250 by 250 pixels. Single-cell crop. Bone marrow aspirate smear:
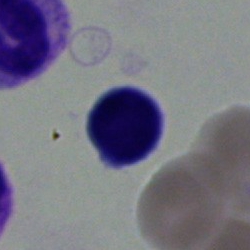 Cell type = lymphocyte.